Bone marrow smear:
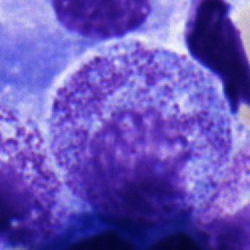

Cell at the center identified as a progranulocyte.